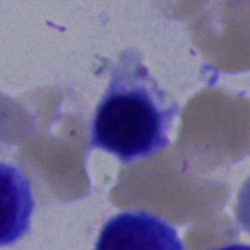 Morphology consistent with a nucleated red cell.